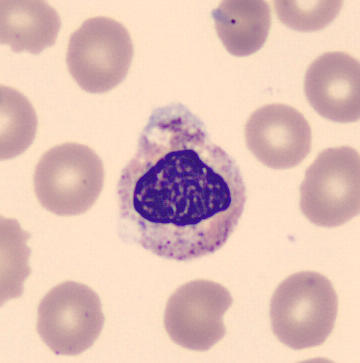
Specimen: peripheral blood smear.
Cell type: myelocyte.
Lineage: myeloid.
CellaVision DM96.